Bone marrow smear.
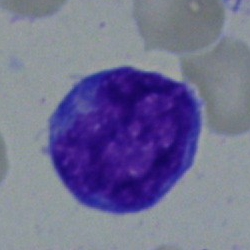Specimen: bone marrow smear.
Classification: blast cell.